Bone marrow smear
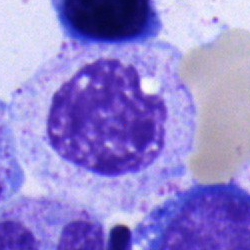
Cell = myelocyte.